40× objective, oil immersion. Cropped around one cell. Bone marrow aspirate smear:
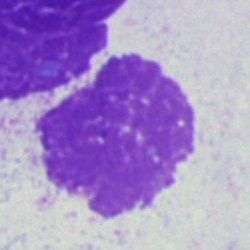
Q: What is shown here?
A: This is an artifact.